Bone marrow aspirate smear; cropped around one cell
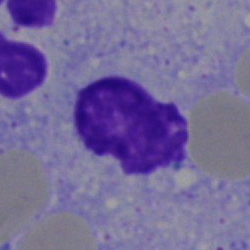Q: What is shown here?
A: Artefact.